400×400 · peripheral blood smear.
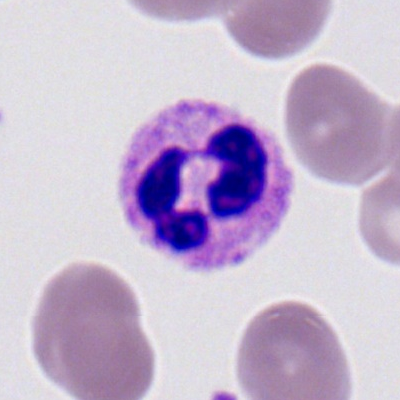

A neutrophil (segmented).